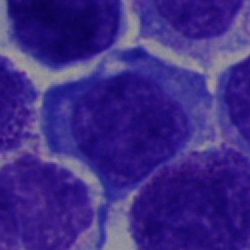

Bone marrow smear showing a blast.